Cropped around one cell; 250 by 250 pixels; bone marrow aspirate smear — 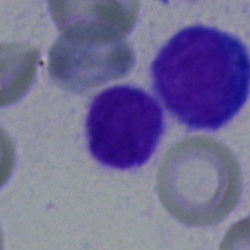

Cell type: lymphocyte.